Field centered on one cell. Peripheral blood film.
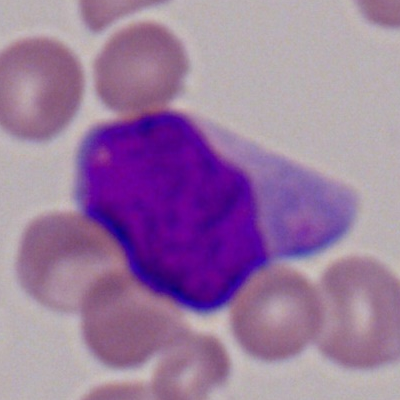

Cell at the center identified as a myeloid blast.